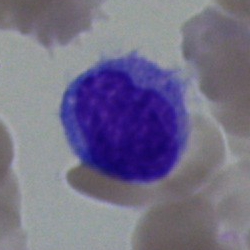

A monocyte.